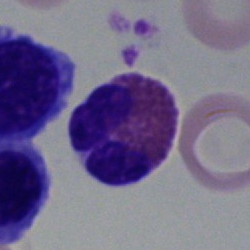Q: Which cell type is shown here?
A: An eosinophil.